Bone marrow aspirate smear. Cropped around one cell.
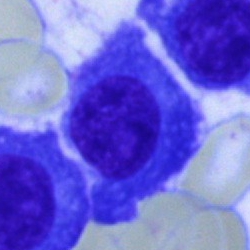

Morphology — plasma cell.